Bone marrow smear:
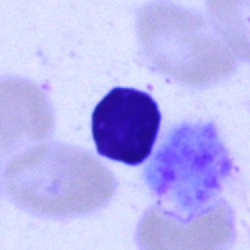

The cell type is lymphocyte.